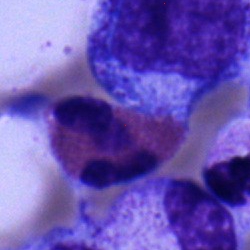{"cell_type": "eosinophil"}